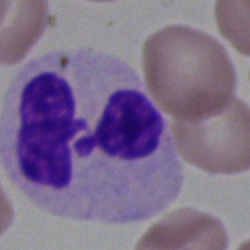
Cell = neutrophil (segmented).